Bone marrow smear
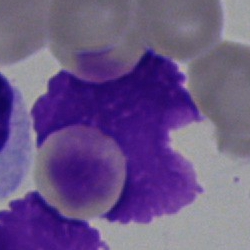 {"cell_type": "artefact"}